Bone marrow aspirate smear.
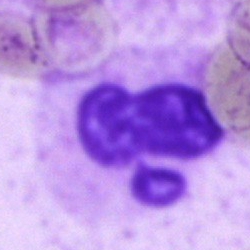Morphology → polymorphonuclear neutrophil.